Bone marrow aspirate smear — 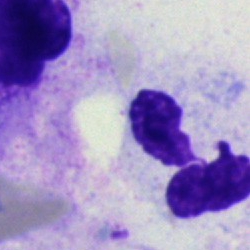 Impression → polymorphonuclear neutrophil.